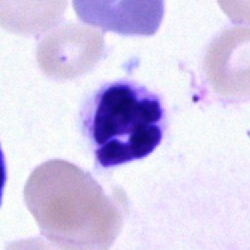 Q: What is shown here?
A: A segmented neutrophil.